May-Grünwald-Giemsa stain; bone marrow aspirate smear; field centered on one cell — 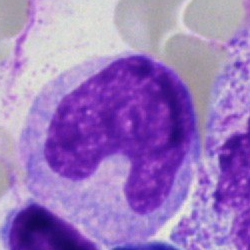 Impression — monocyte.